Pappenheim-stained · bone marrow smear:
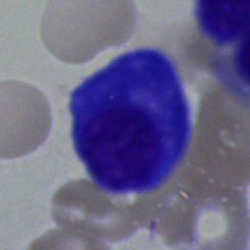A plasma cell.